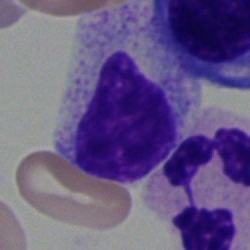
Morphology → myelocyte.